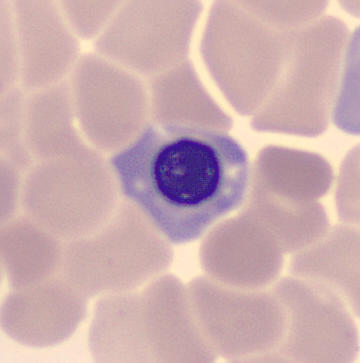

Peripheral blood smear.
Classification: erythroblast.